Field centered on one cell; bone marrow smear; 250 by 250 pixels — 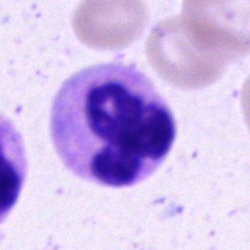
Showing a polymorphonuclear neutrophil.